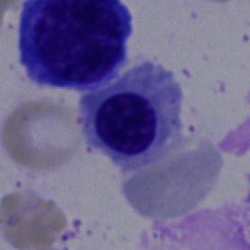
Cell = nucleated red blood cell.